250×250. Bone marrow aspirate smear. MGG-stained — 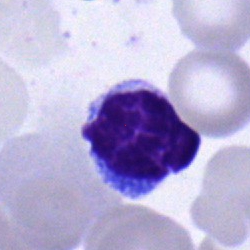 Morphology consistent with a lymphocyte.